Image size 250×250; bone marrow aspirate smear — 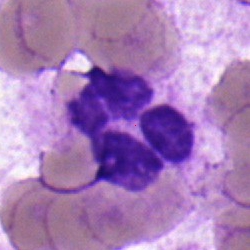 The cell is neutrophil (segmented).